250 by 250 pixels. May-Grünwald-Giemsa/Pappenheim stain. Bone marrow aspirate smear — 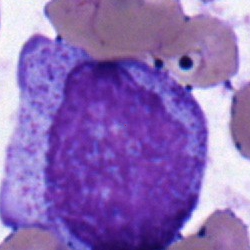 Showing a progranulocyte.